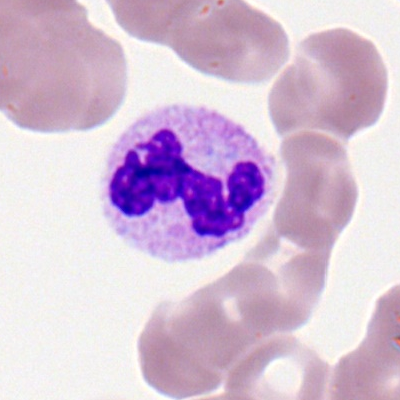Segmented neutrophil.